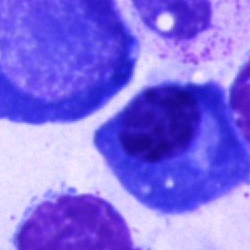
Q: What is the morphological classification of this cell?
A: This is a plasmacyte.